Bone marrow aspirate smear
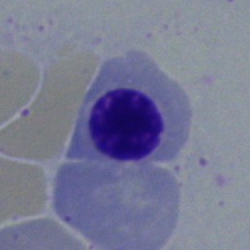
Showing an erythroblast.